Field centered on one cell. May-Grünwald-Giemsa stain. Bone marrow aspirate smear.
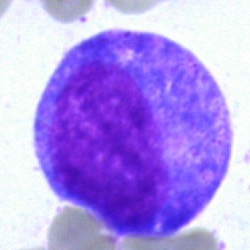The cell shown is a progranulocyte.